Bone marrow aspirate smear; May-Grünwald-Giemsa stain — 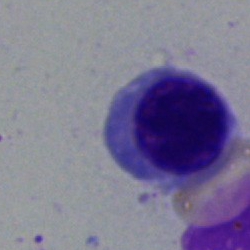 Cell type = erythroblast.